40× oil immersion; bone marrow smear:
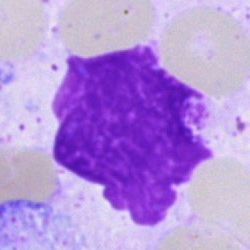
Cell at the center identified as an artefact.